Bone marrow smear: 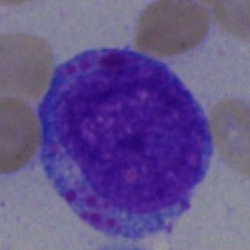 Q: What type of cell is this?
A: Progranulocyte.